Image size 250×250 · bone marrow smear:
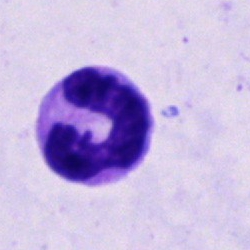Cell type — band-form neutrophil.